Bone marrow aspirate smear:
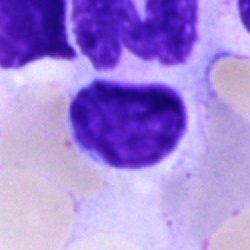

Cell — lymphocyte.